Bone marrow smear
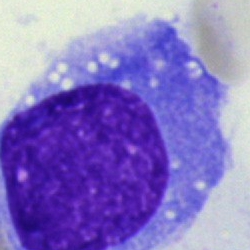The cell type is blast.